May-Grünwald-Giemsa stain · cell of interest centered in the field · bone marrow aspirate smear
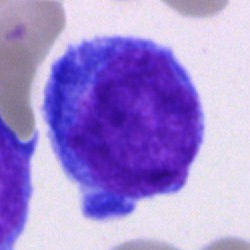Showing a blast cell.